Bone marrow aspirate smear.
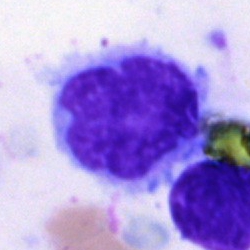Showing a monocyte.